Bone marrow smear:
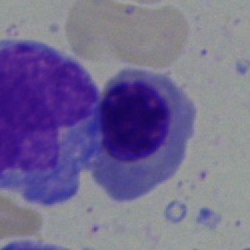

Morphology → erythroblast.